Peripheral blood smear
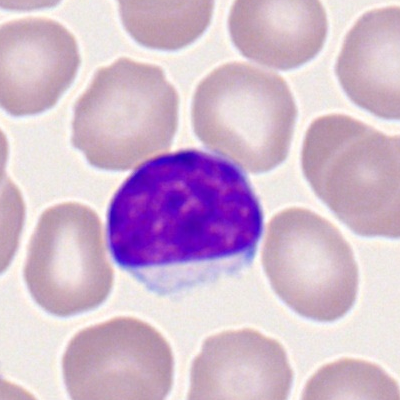

Q: What cell is this?
A: This is a typical lymphocyte.